Single-cell crop · bone marrow aspirate smear — 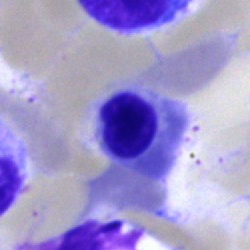 The cell type is nucleated red blood cell.